May-Grünwald-Giemsa stain. Image size 250×250. Bone marrow aspirate smear
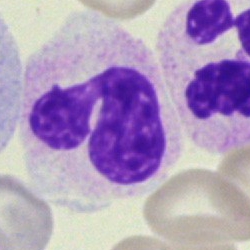
A neutrophil (segmented).